Peripheral blood film:
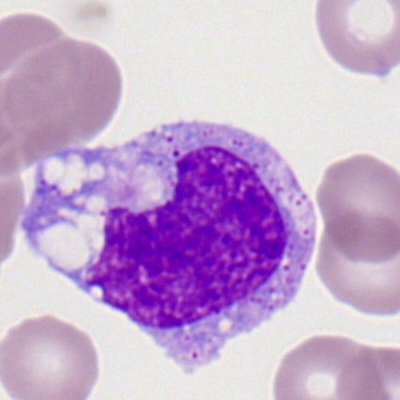
Classification — monocyte.